Bone marrow aspirate smear: 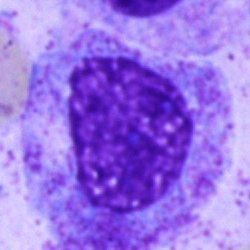
Morphological class — promyelocyte.